Bone marrow smear
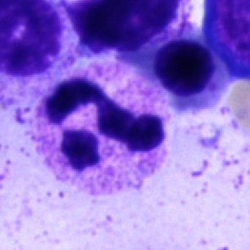

The classification is segmented neutrophil.